Bone marrow smear; cropped around one cell: 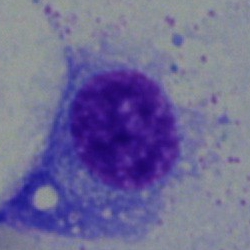

Classification: plasma cell.